Bone marrow smear. 40× oil immersion — 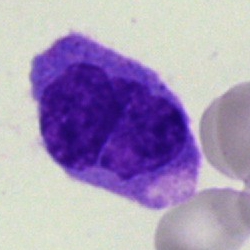
A monocyte.